May-Grünwald-Giemsa/Pappenheim stain; field centered on one cell; bone marrow aspirate smear: 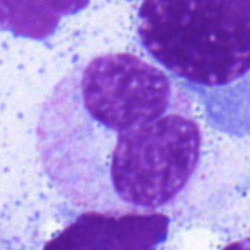 Cell at the center identified as a band-form neutrophil.